Bone marrow smear — 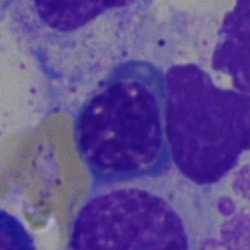Morphological class = normoblast.